Bone marrow aspirate smear; May-Grünwald-Giemsa stain
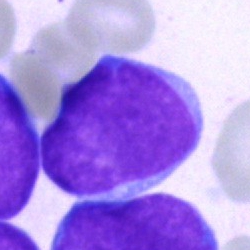Impression — blast.